Bone marrow smear — 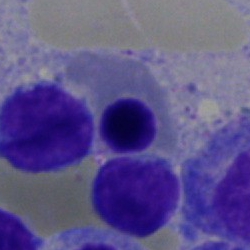 Classification: normoblast.